250×250; cell of interest centered in the field; bone marrow smear: 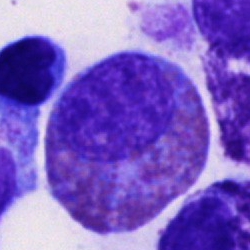

Q: Which cell type is shown here?
A: An eosinophil.